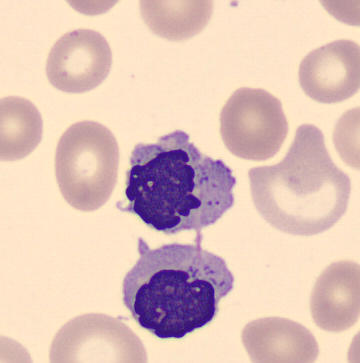
Image: Peripheral blood smear. Q: What type of cell is this?
A: Nucleated red cell.